Bone marrow aspirate smear
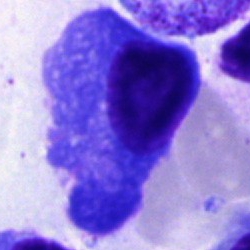
{"cell_type": "plasmacyte"}